Bone marrow aspirate smear · May-Grünwald-Giemsa/Pappenheim stain — 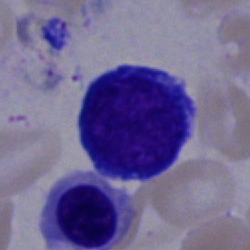
{"cell_type": "lymphocyte"}